Pappenheim-stained; bone marrow smear:
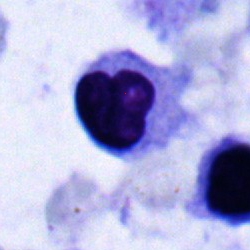 This is a nucleated red blood cell.